Peripheral blood film: 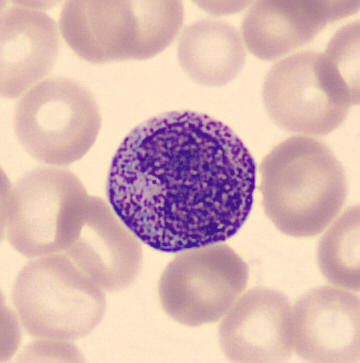

{"cell_type": "promyelocyte"}